Bone marrow smear. Cell of interest centered in the field. MGG-stained
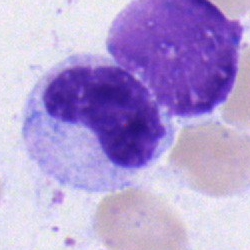

Showing a metamyelocyte.